Peripheral blood smear
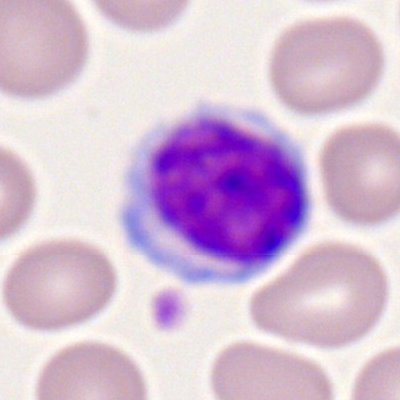Q: What cell is this?
A: It is a lymphocyte.